May-Grünwald-Giemsa stain · bone marrow aspirate smear:
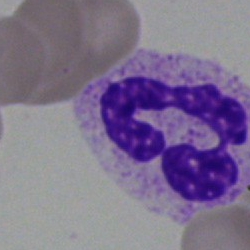

Morphology → segmented neutrophil.